Bone marrow smear: 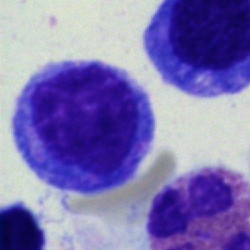Morphology consistent with a blast.